Bone marrow smear
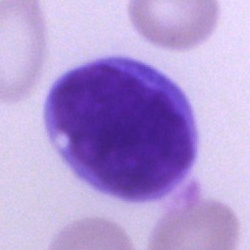
A blast cell.